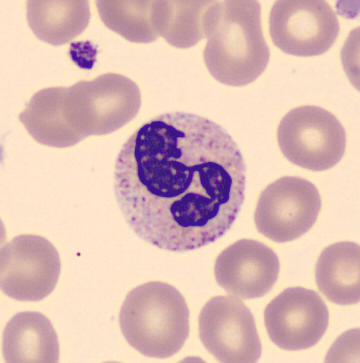
A polymorphonuclear neutrophil on a peripheral blood smear.